Bone marrow aspirate smear. Single-cell crop. 40× oil immersion — 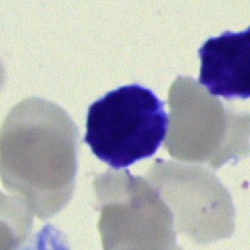Classification: lymphocyte.